Bone marrow aspirate smear; MGG-stained; 250×250:
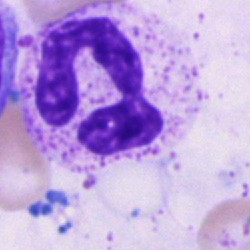 Cell at the center identified as a neutrophil (segmented).